Bone marrow aspirate smear
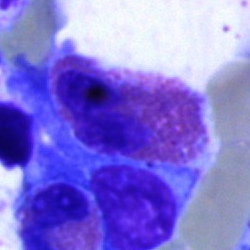
Cell type = eosinophilic granulocyte.